Bone marrow smear.
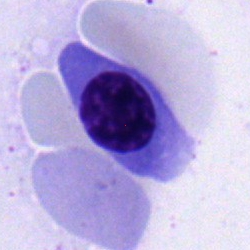 Cell at the center identified as an erythroblast.